Bone marrow smear: 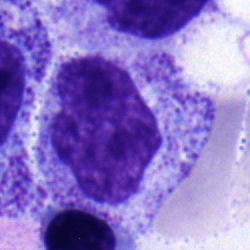

Showing a myelocyte.